Bone marrow smear — 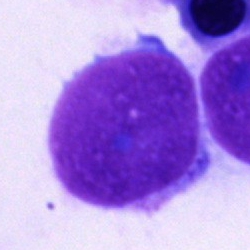
An artifact.